Bone marrow aspirate smear:
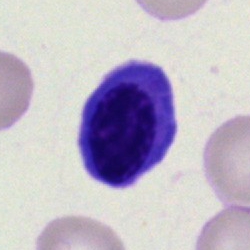

The cell shown is a normoblast.